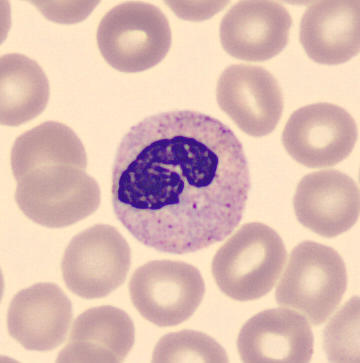Showing a neutrophil (band).

Image: Imaged on a CellaVision DM96 analyser; peripheral blood film.